Brightfield microscopy, 40× oil immersion. Bone marrow aspirate smear:
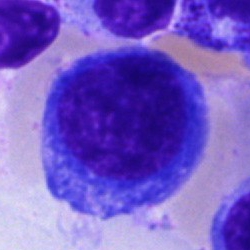 A nucleated red cell.